250 by 250 pixels · bone marrow aspirate smear: 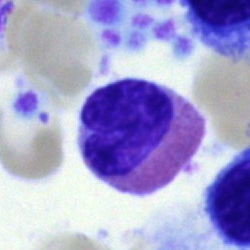

{"cell_type": "eosinophil", "lineage": "myeloid"}